Bone marrow smear; 250×250; cell of interest centered in the field.
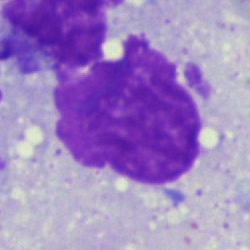
The cell shown is an artifact.